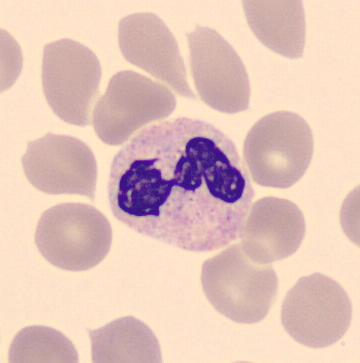 Peripheral blood film.
Q: What is shown here?
A: It is a polymorphonuclear neutrophil.